250×250 px; bone marrow aspirate smear — 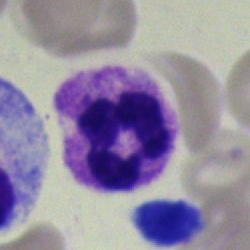
Q: Identify the cell.
A: A segmented neutrophil.